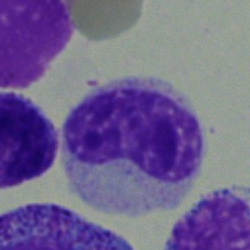

Cell at the center identified as a metamyelocyte.